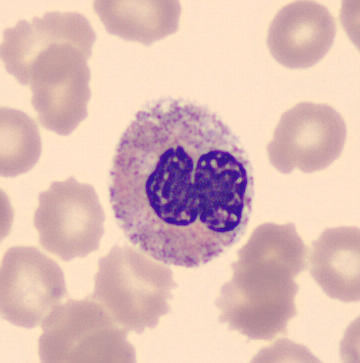

Neutrophil (segmented).